Romanowsky stain · peripheral blood film: 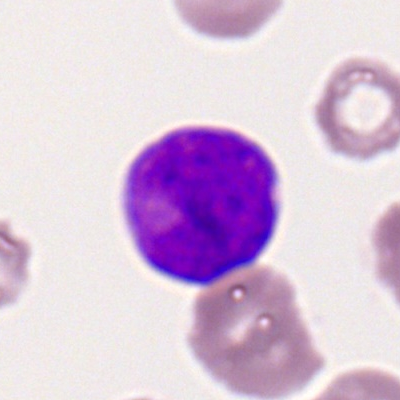

Cell at the center identified as a myeloid blast.